250×250. Brightfield microscopy, 40× oil immersion. Bone marrow smear — 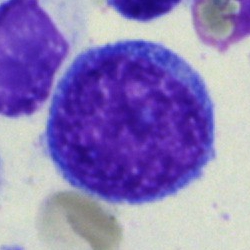
Cell type — blast.